Bone marrow smear:
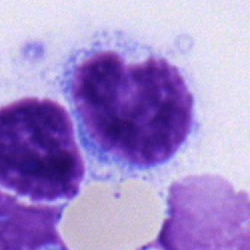

A lymphocyte.